Bone marrow smear.
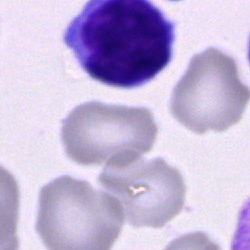 {"cell_type": "lymphocyte"}